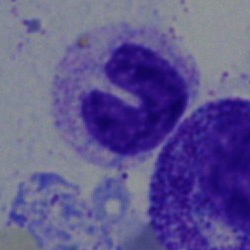 Specimen: bone marrow aspirate smear.
Morphological class: stab cell.
Lineage: myeloid.